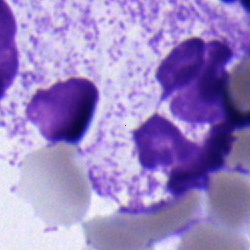 Single-cell crop from a bone marrow smear: neutrophil (segmented).